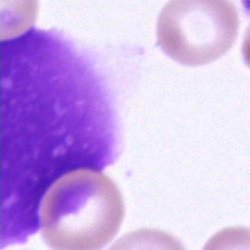
Artifact.